250×250 px; bone marrow smear: 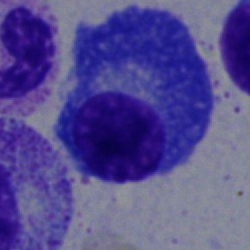

Impression — plasma cell.